Cell of interest centered in the field; 250 by 250 pixels; bone marrow aspirate smear: 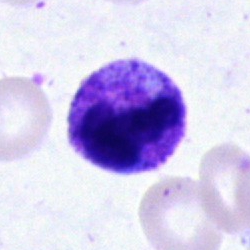 Classification — polymorphonuclear neutrophil.